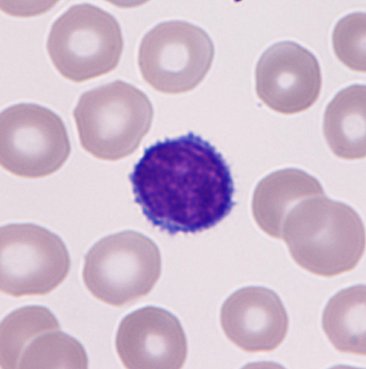

Identified as a lymphocyte.

Peripheral blood film.